250 by 250 pixels; bone marrow aspirate smear.
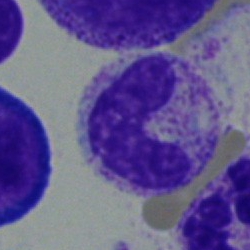Specimen: bone marrow aspirate smear.
Classification: neutrophil (band).